Romanowsky-stained · peripheral blood smear.
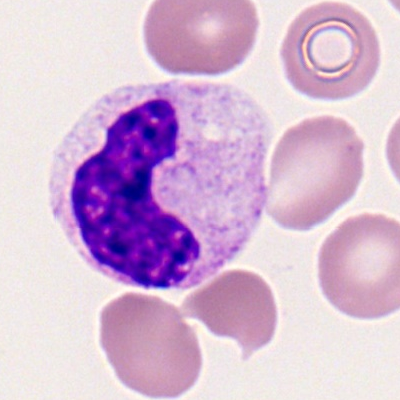

Q: Which cell type is shown here?
A: It is a neutrophil (segmented).